Pappenheim-stained · 40× oil immersion · bone marrow smear:
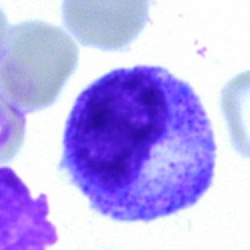A myelocyte.